Bone marrow smear: 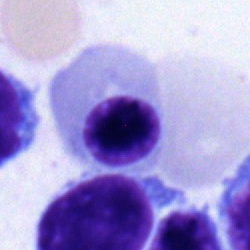

Q: What is the morphological classification of this cell?
A: This is a nucleated red cell.